Bone marrow aspirate smear: 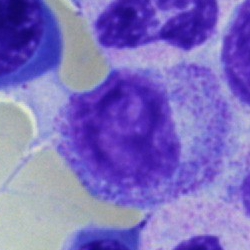{"cell_type": "myelocyte"}